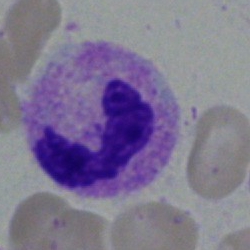 Cell = polymorphonuclear neutrophil.